Peripheral blood smear:
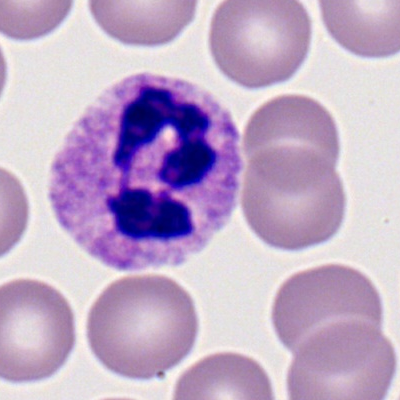 Cell type — segmented neutrophil.